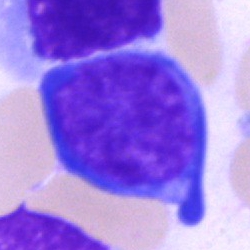Morphological class = pronormoblast.